Cell of interest centered in the field · bone marrow aspirate smear
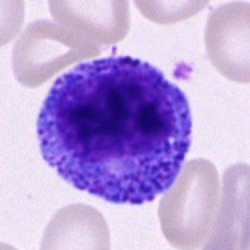
A progranulocyte.